Bone marrow aspirate smear.
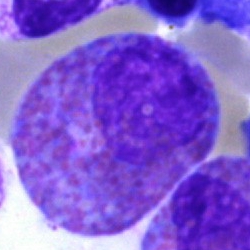Cell: eosinophilic granulocyte.